40× objective, oil immersion · bone marrow smear · cropped around one cell: 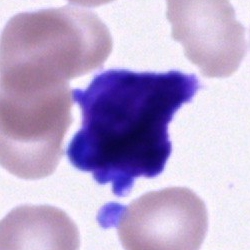Cell type — unidentifiable cell.